Bone marrow aspirate smear. May-Grünwald-Giemsa stain. 250 by 250 pixels:
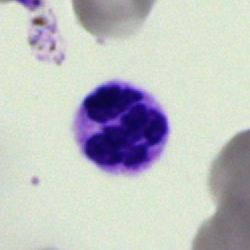
Classification — polymorphonuclear neutrophil.